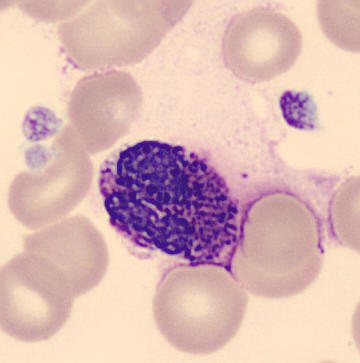

Preparation: Peripheral blood smear. MGG-stained. Classification = basophil.